May-Grünwald-Giemsa/Pappenheim stain · bone marrow aspirate smear — 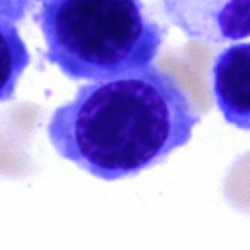
Morphology consistent with a nucleated red cell.